Pappenheim-stained; bone marrow smear; brightfield, 40× oil-immersion objective: 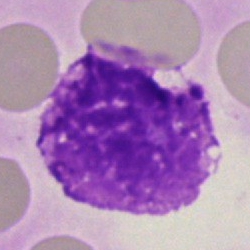 Morphology consistent with an artefact.